Brightfield, 40× oil-immersion objective · single-cell crop · bone marrow aspirate smear — 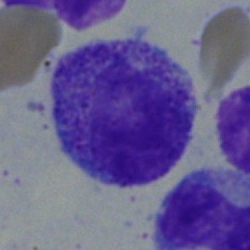
Morphological class = myelocyte.